Image size 400×400. Peripheral blood smear: 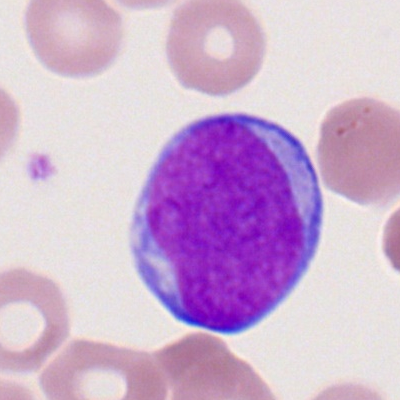 Cell: myeloid blast.